Bone marrow smear; 250 by 250 pixels: 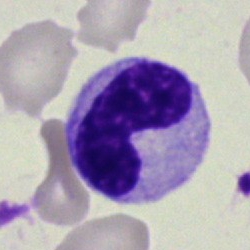

Cell = stab cell.